Bone marrow aspirate smear: 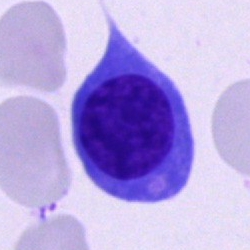
Classification — plasmacyte.